Bone marrow smear:
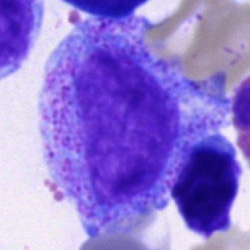

Cell at the center identified as a promyelocyte.